Bone marrow smear — 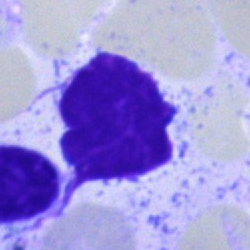

Q: What is shown here?
A: Artifact.